Bone marrow aspirate smear.
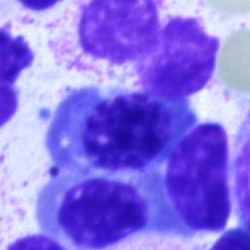

Cell: nucleated red blood cell.